Bone marrow smear · image size 250×250 · MGG-stained: 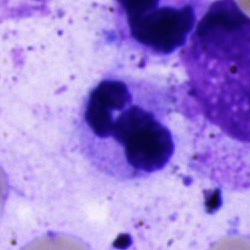
{"cell_type": "neutrophil (segmented)", "lineage": "myeloid"}